Bone marrow aspirate smear; MGG-stained; 250 by 250 pixels.
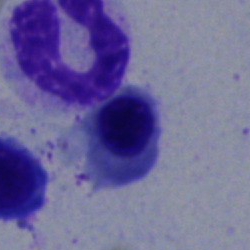

Impression — normoblast.